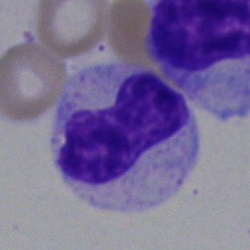
Cell = neutrophil (band).